Bone marrow smear: 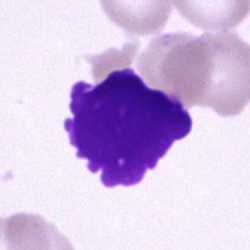
An artefact.